Bone marrow smear: 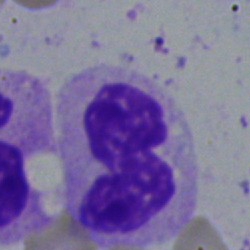 {"cell_type": "neutrophil (segmented)", "lineage": "myeloid"}